Bone marrow aspirate smear; May-Grünwald-Giemsa/Pappenheim stain — 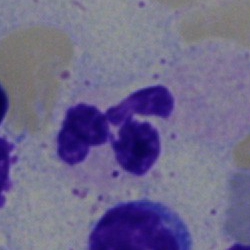Polymorphonuclear neutrophil.